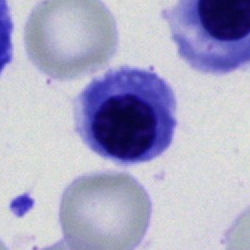
Morphology consistent with a nucleated red blood cell.